Brightfield microscopy, 40× oil immersion. Bone marrow aspirate smear.
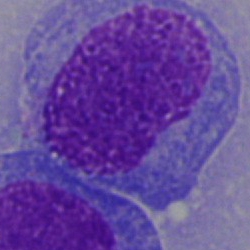
Morphological class = blast cell.